Bone marrow smear
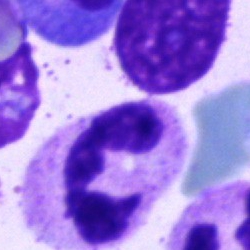The cell shown is a segmented neutrophil.